Bone marrow smear. Brightfield microscopy, 40× oil immersion: 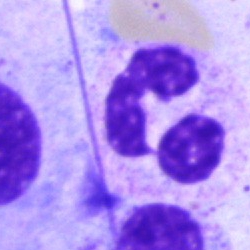Segmented neutrophil.